Bone marrow aspirate smear.
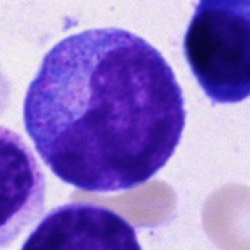Q: Identify the cell.
A: This is a progranulocyte.